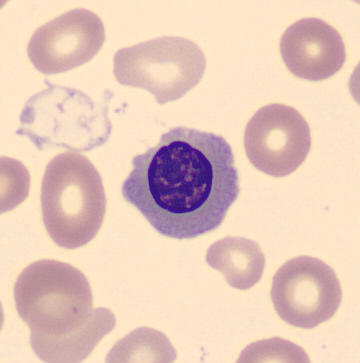Morphology consistent with a nucleated red cell.